May-Grünwald-Giemsa stain · bone marrow aspirate smear — 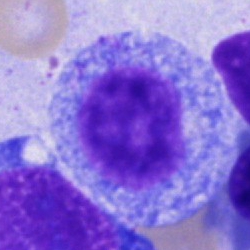Progranulocyte.